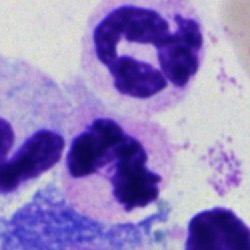

Cell at the center identified as a polymorphonuclear neutrophil.